Bone marrow smear:
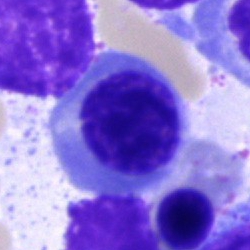Morphological class: nucleated red cell.